Bone marrow aspirate smear · single-cell crop: 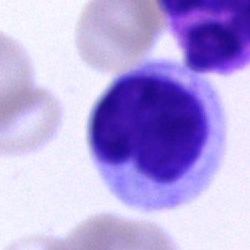
This is a lymphocyte.